Peripheral blood film:
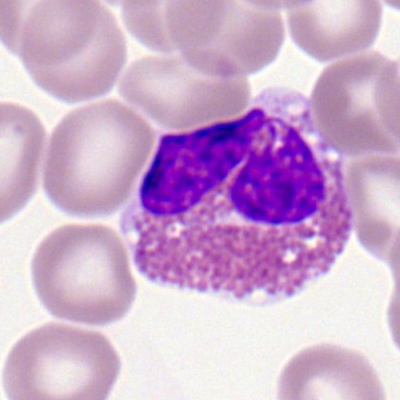Showing an eosinophil.